Bone marrow smear; 40× objective, oil immersion.
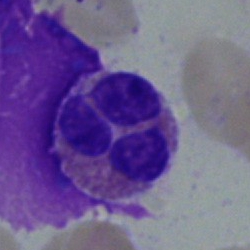 Morphology → eosinophilic granulocyte.